Bone marrow smear.
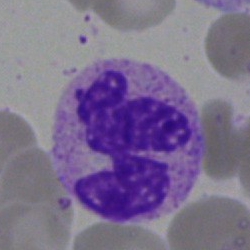 Cell type — polymorphonuclear neutrophil.